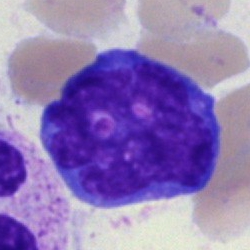 Cell type — monocyte.